Image size 250×250; bone marrow smear: 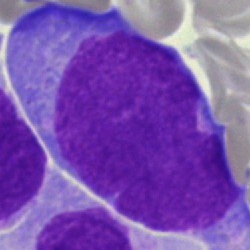 This is a monocyte.